40× oil immersion. Bone marrow aspirate smear. May-Grünwald-Giemsa/Pappenheim stain: 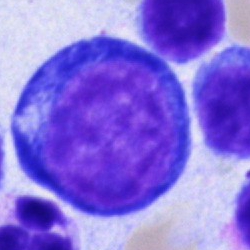Specimen: bone marrow aspirate smear.
Cell: pronormoblast.